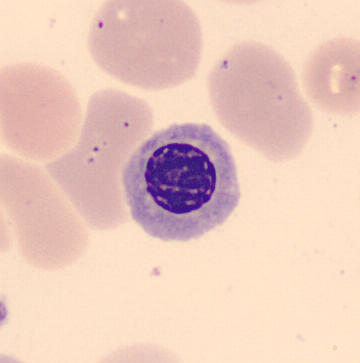Classification — nucleated red cell.